Bone marrow smear.
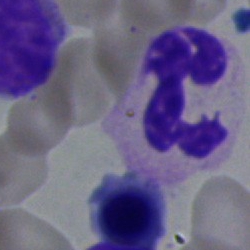
A segmented neutrophil.